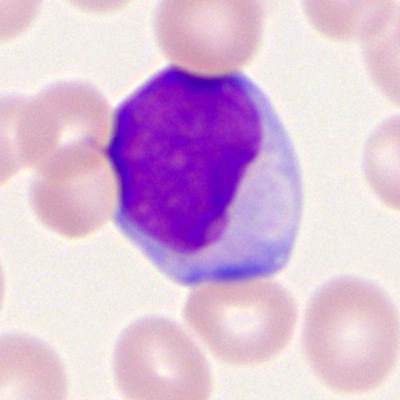

Cell = myeloid blast.